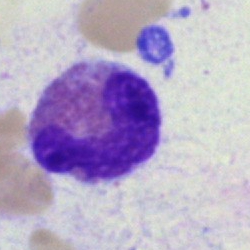Q: Identify the cell.
A: Basophil.